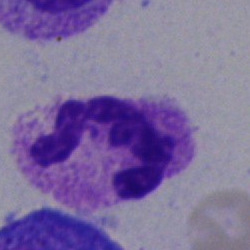Bone marrow aspirate smear, cell at the center — neutrophil (segmented).